Bone marrow aspirate smear: 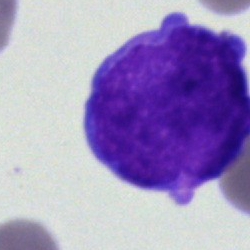 {"cell_type": "blast"}